Bone marrow aspirate smear:
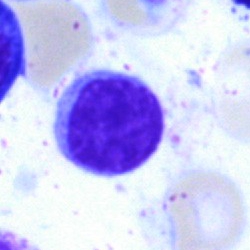 Morphology consistent with a lymphocyte.